Bone marrow aspirate smear — 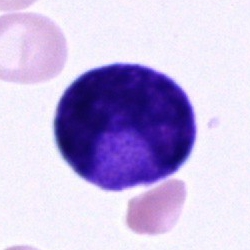 Morphology consistent with an unidentifiable cell.